Bone marrow smear; brightfield, 40× oil-immersion objective: 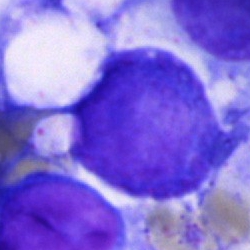 Q: What cell is this?
A: A blast.